Brightfield microscopy, 40× oil immersion. Image size 250×250. Bone marrow smear — 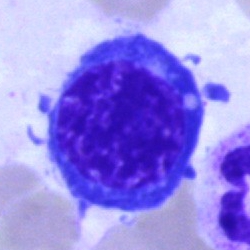 Q: What cell is this?
A: This is a nucleated red cell.